Bone marrow smear. Image size 250×250. Single-cell crop
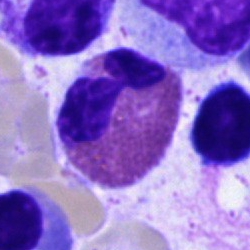

Q: What type of cell is this?
A: An eosinophilic granulocyte.